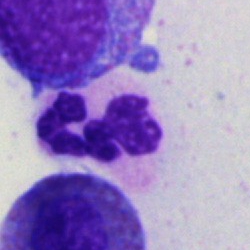Impression → segmented neutrophil.